Bone marrow aspirate smear. Image size 250×250
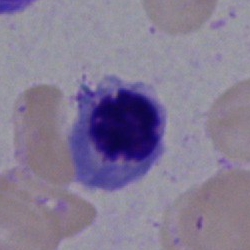
Classification: erythroblast.